Bone marrow smear.
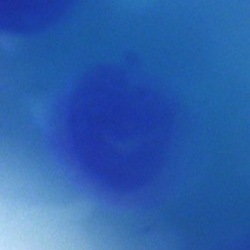 Artifact.